Bone marrow smear
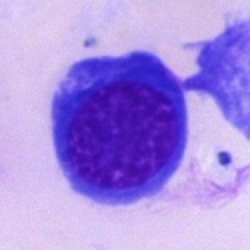 Specimen: bone marrow smear.
Classification: nucleated red blood cell.
Lineage: erythroid.